MGG-stained. Bone marrow aspirate smear. 250×250: 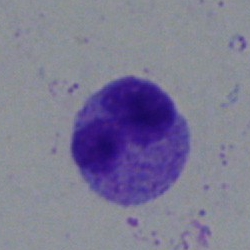 A segmented neutrophil.